Bone marrow aspirate smear: 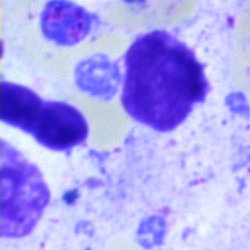 {"cell_type": "artifact"}